Brightfield, 40× oil-immersion objective; bone marrow smear.
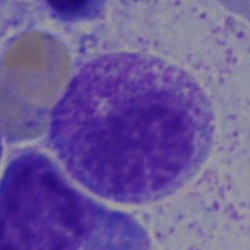
{"cell_type": "eosinophil", "lineage": "myeloid"}